Bone marrow aspirate smear — 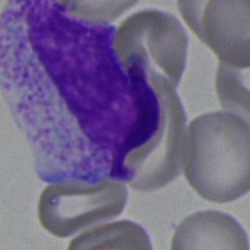
Myelocyte.